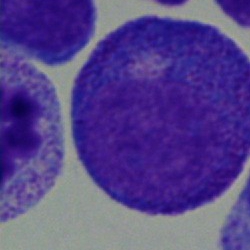

Q: What type of cell is this?
A: This is a promyelocyte.